Peripheral blood film.
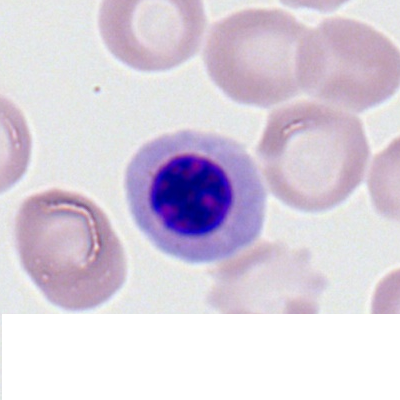 Morphology consistent with a nucleated red cell.